Bone marrow aspirate smear; cell of interest centered in the field.
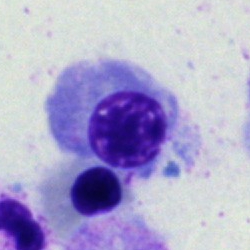 The cell shown is an erythroblast.